250×250 px; 40× objective, oil immersion; bone marrow aspirate smear: 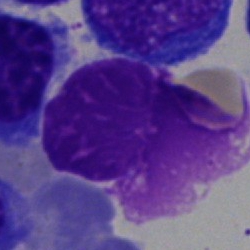
Classification: artifact.